250×250 px. Bone marrow smear.
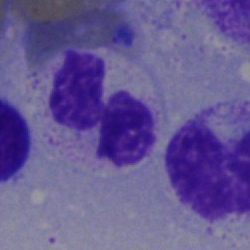
Morphology — segmented neutrophil.